Bone marrow smear. Field centered on one cell: 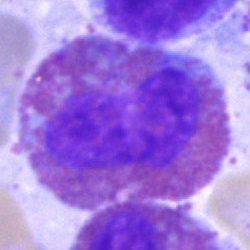 Morphology → eosinophilic granulocyte.